Bone marrow aspirate smear; Pappenheim-stained; 40× oil immersion
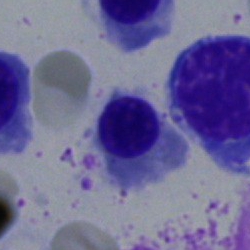

Showing an erythroblast.